Imaged on a CellaVision DM96 analyser · peripheral blood film: 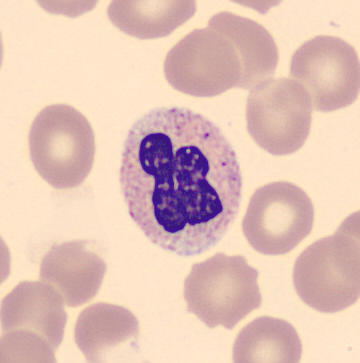 Showing a segmented neutrophil.